Bone marrow aspirate smear: 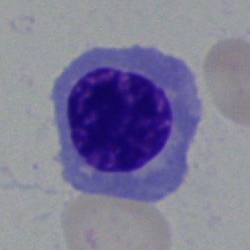 The cell is normoblast.